Bone marrow aspirate smear:
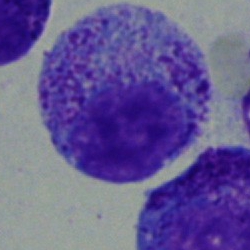

Impression → myelocyte.